Peripheral blood smear
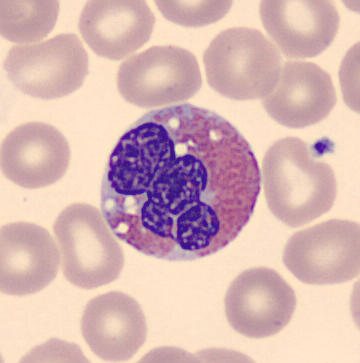 Cell type: eosinophil.